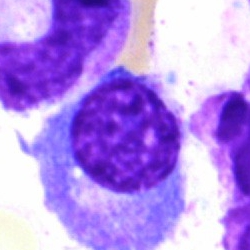
Bone marrow aspirate smear, cell at the center — plasma cell.